250×250. Bone marrow smear. MGG-stained:
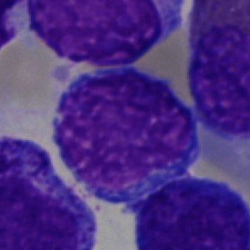
Q: Which cell type is shown here?
A: Normoblast.